40× objective, oil immersion · bone marrow aspirate smear.
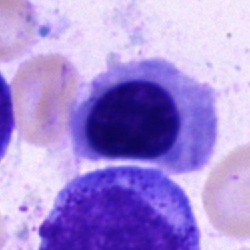 Q: What is shown here?
A: This is a nucleated red blood cell.